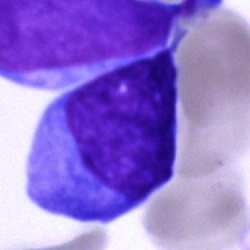Cell type: blast.